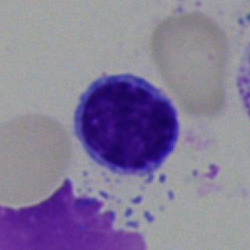

Morphology — lymphocyte.